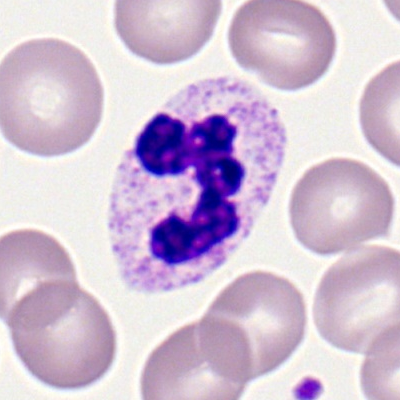Classification: neutrophil (segmented).